Bone marrow aspirate smear — 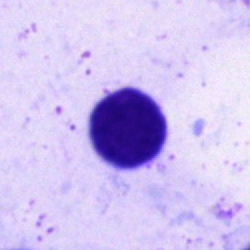
Impression — lymphocyte.